Bone marrow aspirate smear; May-Grünwald-Giemsa stain.
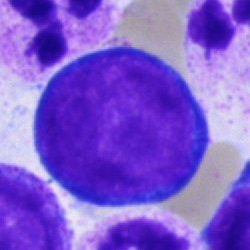 This is a pronormoblast.